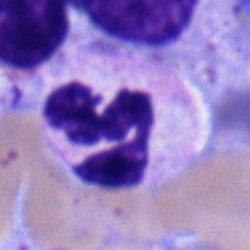 Single-cell crop from a bone marrow smear: polymorphonuclear neutrophil.